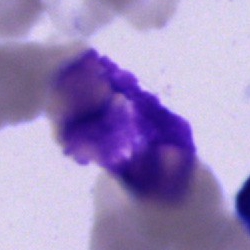

Specimen: bone marrow smear.
Classification: artefact.